MGG-stained · field centered on one cell · bone marrow aspirate smear.
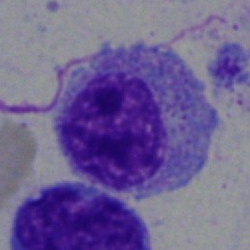

The cell shown is a myelocyte.